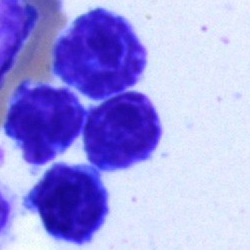

This is a lymphocyte.